40× objective, oil immersion. Bone marrow aspirate smear:
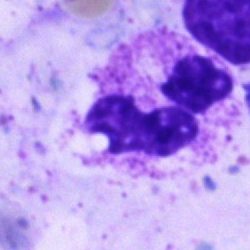 Classification — segmented neutrophil.